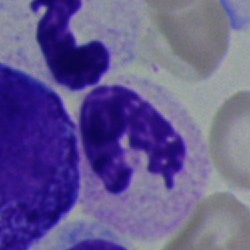
Impression — stab cell.